Peripheral blood smear · 100× oil immersion, 14.14 px/µm
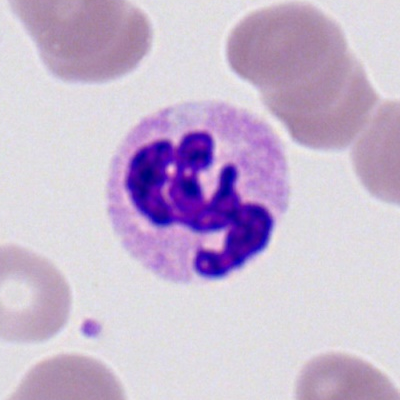 A segmented neutrophil.